Bone marrow smear
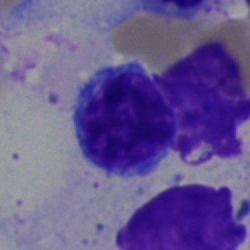 Showing a lymphocyte.